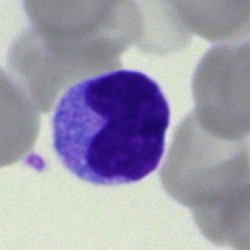 The classification is monocyte.